Bone marrow aspirate smear:
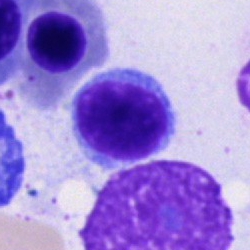Classification: lymphocyte.